Peripheral blood film
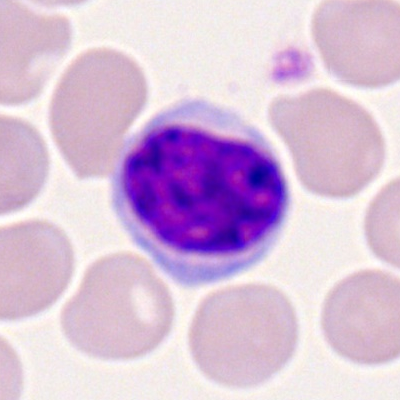

The cell shown is a lymphocyte.